Bone marrow aspirate smear; MGG-stained; 250×250 px:
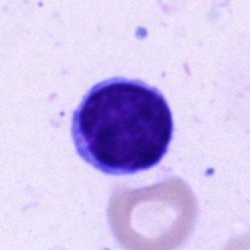
Q: What type of cell is this?
A: It is a lymphocyte.